Bone marrow smear · Pappenheim-stained:
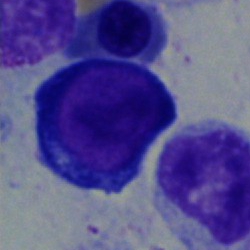

Cell type: metamyelocyte.